Bone marrow aspirate smear
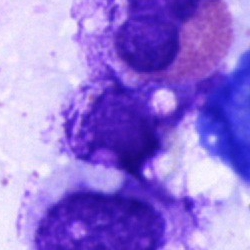Classification — artifact.